Bone marrow aspirate smear · image size 250×250: 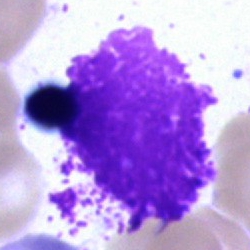
Q: What is shown here?
A: This is an artefact.